Bone marrow smear — 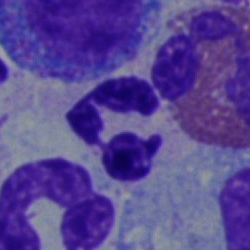 Cell type — polymorphonuclear neutrophil.